Bone marrow smear · field centered on one cell · 250 by 250 pixels
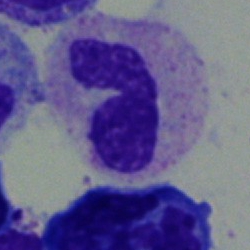 Q: What is the morphological classification of this cell?
A: This is a band-form neutrophil.